Bone marrow aspirate smear; brightfield microscopy, 40× oil immersion; single-cell crop: 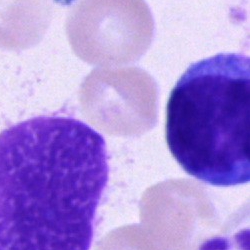
Specimen: bone marrow smear.
Morphological class: unidentifiable cell.